Bone marrow aspirate smear. May-Grünwald-Giemsa stain.
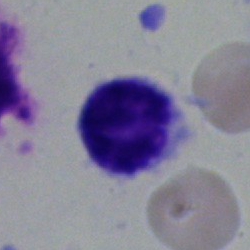 Hairy cell.